Cell of interest centered in the field. Bone marrow aspirate smear
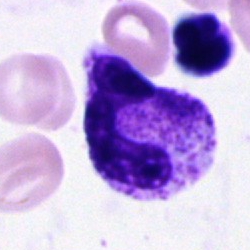 Cell at the center identified as a neutrophil (segmented).